Pappenheim-stained; bone marrow smear
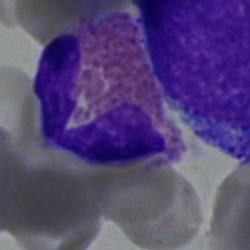Specimen: bone marrow aspirate smear.
Morphological class: eosinophilic granulocyte.
Lineage: myeloid.